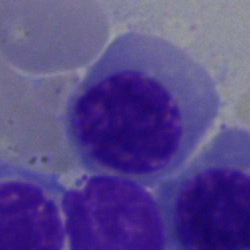

Q: What cell is this?
A: It is a nucleated red blood cell.